Bone marrow smear
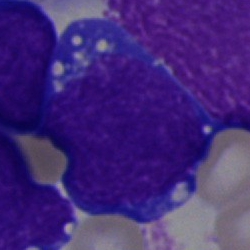

Cell type: blast cell.